May-Grünwald-Giemsa/Pappenheim stain · bone marrow smear.
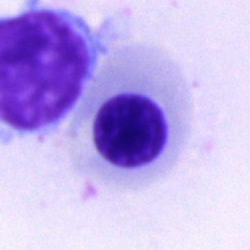
Specimen: bone marrow smear.
Morphological class: nucleated red cell.
Lineage: erythroid.